Bone marrow smear; brightfield microscopy, 40× oil immersion
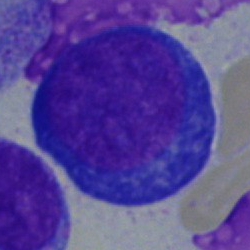Cell at the center identified as a proerythroblast.